Bone marrow smear: 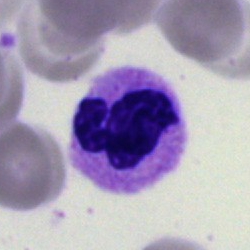 The cell type is polymorphonuclear neutrophil.